May-Grünwald-Giemsa stain; bone marrow smear: 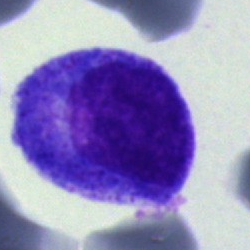Cell at the center identified as a progranulocyte.